Field centered on one cell. Bone marrow smear:
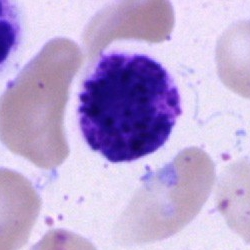 This is a basophilic granulocyte.